Bone marrow aspirate smear:
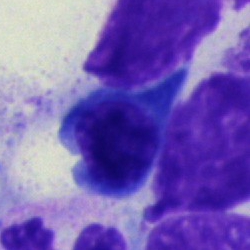This is an erythroblast.